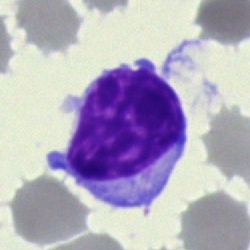Morphological class: lymphocyte.